Bone marrow smear — 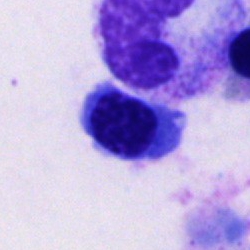Morphological class: nucleated red cell.